Bone marrow smear; May-Grünwald-Giemsa stain:
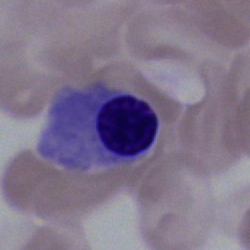
A nucleated red cell.